Bone marrow smear: 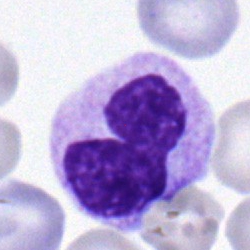
This is a metamyelocyte.